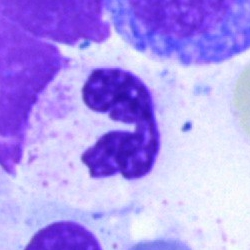A neutrophil (segmented) on a bone marrow smear.